Bone marrow aspirate smear — 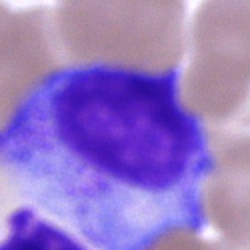The cell shown is a promyelocyte.